40× objective, oil immersion; cell of interest centered in the field; bone marrow smear
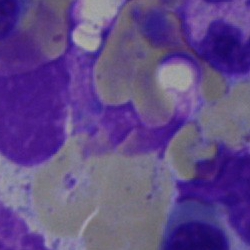

Morphology — artefact.